Bone marrow aspirate smear · brightfield microscopy, 40× oil immersion · Pappenheim-stained
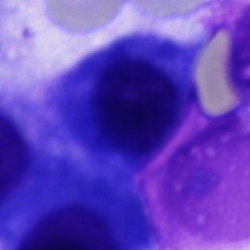

Cell — other cell.